Field centered on one cell · peripheral blood film — 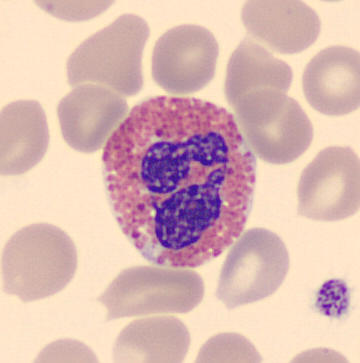 Cell at the center identified as an eosinophil.